Bone marrow smear.
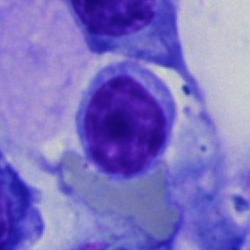
The cell shown is a lymphocyte.